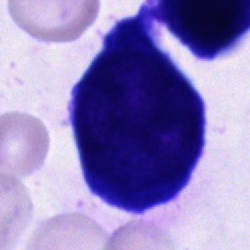 Showing an unidentifiable cell.